Bone marrow smear
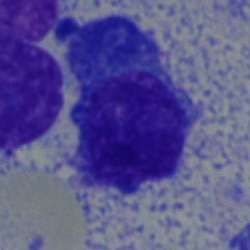Q: What is shown here?
A: It is a plasmacyte.